Pappenheim-stained. Bone marrow smear: 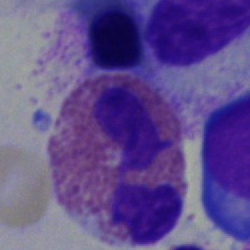Morphology consistent with an eosinophil.